Pappenheim-stained · bone marrow smear.
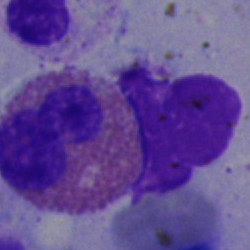
Cell type: eosinophil.